Bone marrow smear.
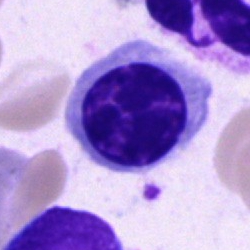
Q: What is the morphological classification of this cell?
A: A nucleated red cell.